Bone marrow smear; brightfield microscopy, 40× oil immersion; single-cell crop.
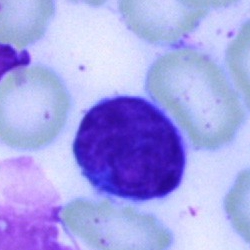

The cell shown is a lymphocyte.